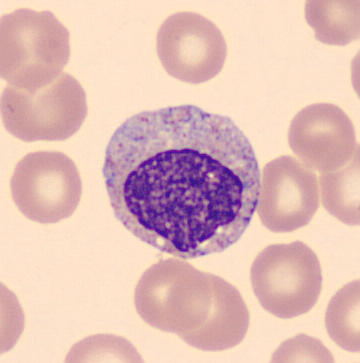The cell shown is a metamyelocyte.
Acquisition: Peripheral blood smear.